Bone marrow smear; MGG-stained
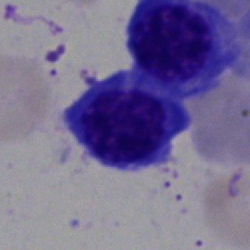
Impression → nucleated red blood cell.